Bone marrow smear: 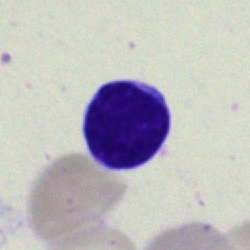
Q: Identify the cell.
A: It is a lymphocyte.